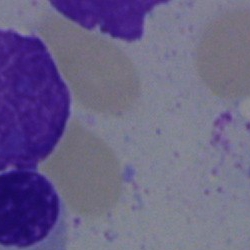

Specimen: bone marrow smear.
Classification: artifact.